Bone marrow aspirate smear
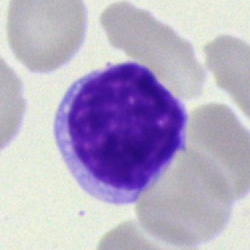
Specimen: bone marrow smear.
Cell type: lymphocyte.